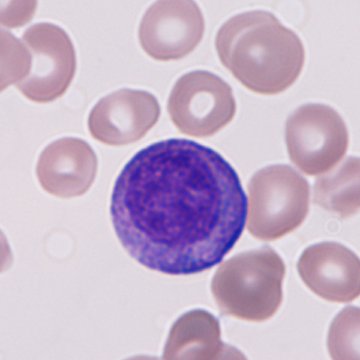 Q: Which cell type is shown here?
A: An immature granulocyte (promyelocyte, myelocyte or metamyelocyte).